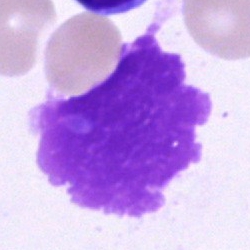

This is an artefact.